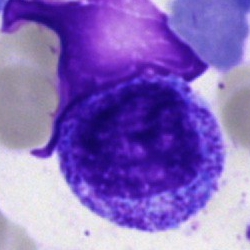

The cell type is progranulocyte.